Bone marrow aspirate smear — 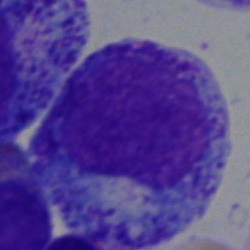Q: Which cell type is shown here?
A: This is a promyelocyte.